Bone marrow aspirate smear: 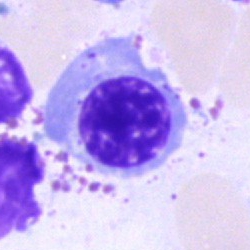
Morphological class = normoblast.